Bone marrow aspirate smear; May-Grünwald-Giemsa stain
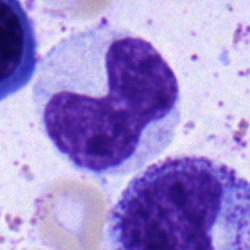 A band neutrophil.